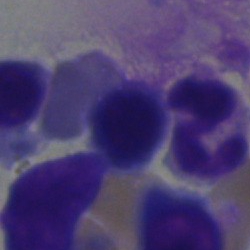
Morphology consistent with a neutrophil (segmented).